Bone marrow aspirate smear · 250×250:
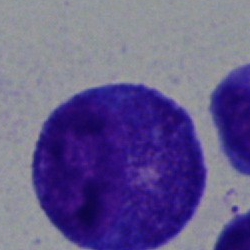
Cell: progranulocyte.